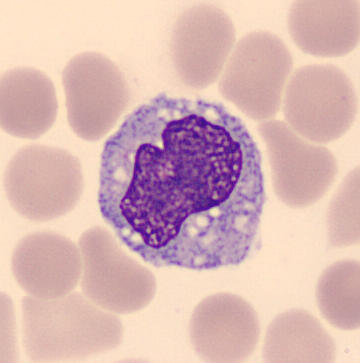
Peripheral blood smear. 360×363.

{"cell_type": "monocyte", "lineage": "myeloid"}